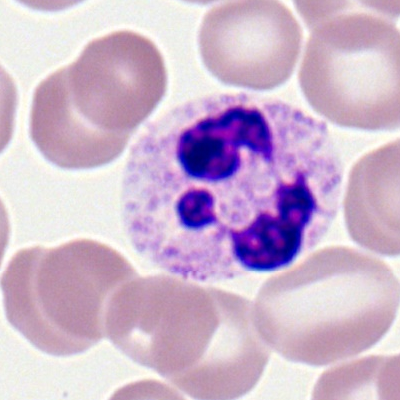
Morphology → segmented neutrophil.